Bone marrow smear:
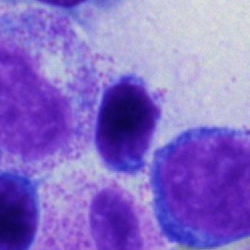

Classification: lymphocyte.